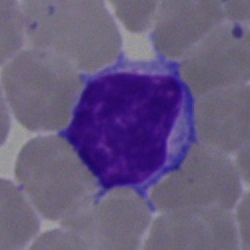

Morphological class: lymphocyte.